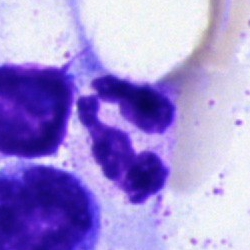
A polymorphonuclear neutrophil.